Bone marrow aspirate smear. May-Grünwald-Giemsa/Pappenheim stain
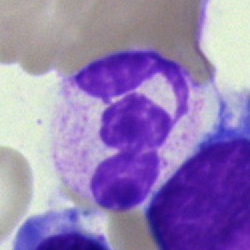 Classification: neutrophil (segmented).